Bone marrow smear. May-Grünwald-Giemsa/Pappenheim stain: 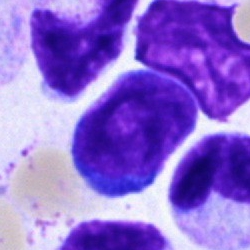Morphology — lymphocyte.